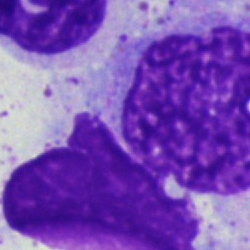 Specimen: bone marrow aspirate smear.
Classification: artifact.